Bone marrow aspirate smear
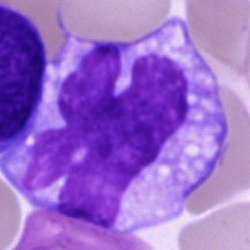 {"cell_type": "monocyte"}